Bone marrow aspirate smear:
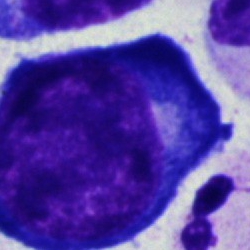 {"cell_type": "proerythroblast"}